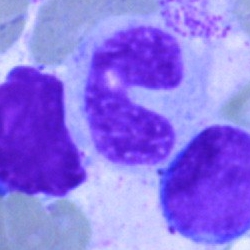

Impression → band-form neutrophil.